Bone marrow smear.
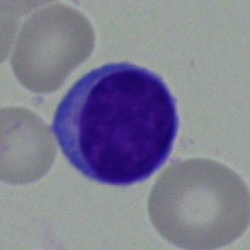Impression → lymphocyte.